Bone marrow smear — 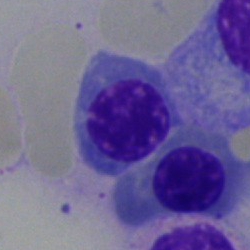 Morphology consistent with a nucleated red blood cell.